Peripheral blood film:
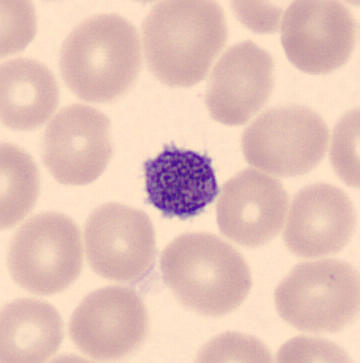

Identified as a thrombocyte.